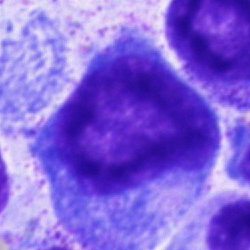Morphology consistent with a promyelocyte.